Romanowsky-type stain · peripheral blood film · M8 digital microscope (Precipoint), 100× oil immersion — 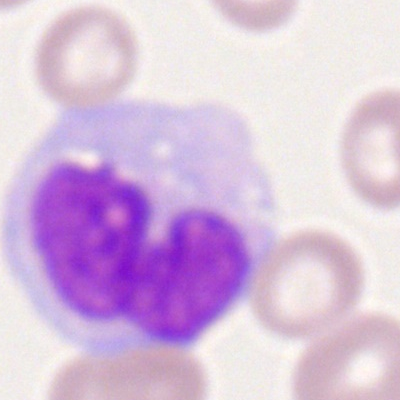The cell is monocyte.